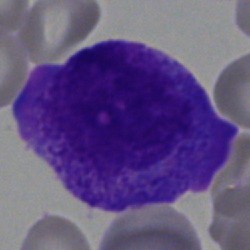Bone marrow smear showing a blast.